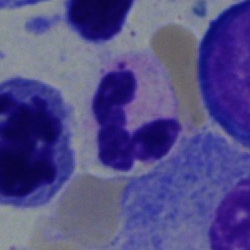
Q: What cell is this?
A: It is a neutrophil (segmented).